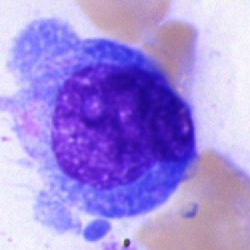
A blast cell.